May-Grünwald-Giemsa/Pappenheim stain; bone marrow smear.
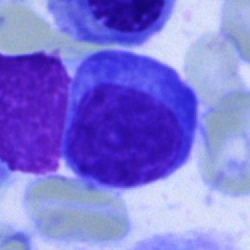Specimen: bone marrow aspirate smear.
Morphological class: plasma cell.
Lineage: lymphoid.